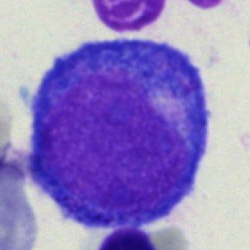Showing a proerythroblast.